Bone marrow smear · May-Grünwald-Giemsa stain: 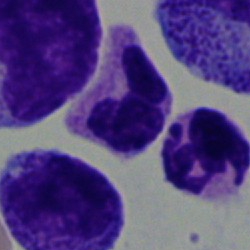
Specimen: bone marrow aspirate smear.
Cell: segmented neutrophil.
Lineage: myeloid.